Peripheral blood film.
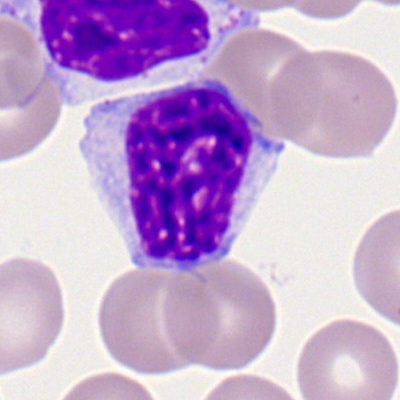 Typical lymphocyte.